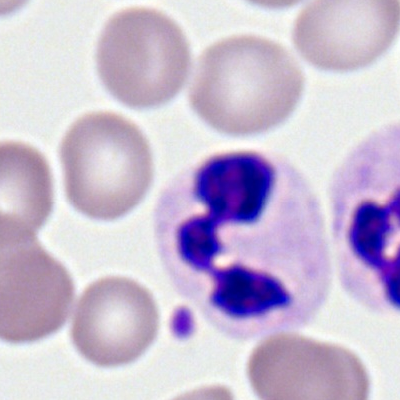
Impression → neutrophil (segmented).